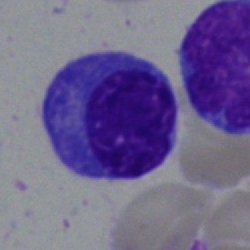
This is a plasmacyte.